M8 digital microscope (Precipoint), 100× oil immersion; Romanowsky-stained; peripheral blood film:
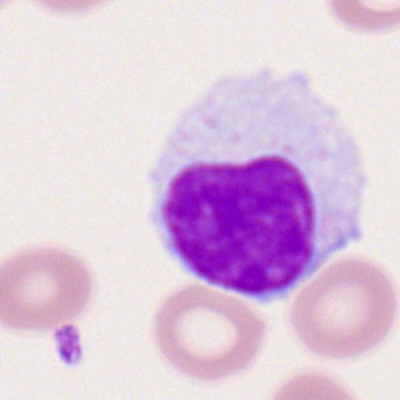 Cell at the center identified as a typical lymphocyte.